Bone marrow smear
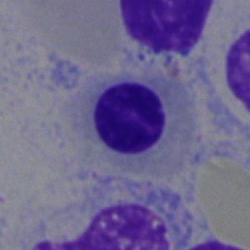 Showing a nucleated red cell.